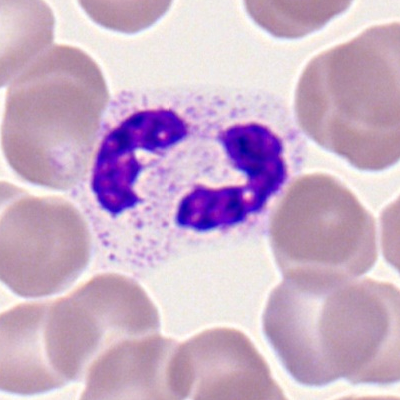

Cell type = segmented neutrophil.